Bone marrow smear; field centered on one cell:
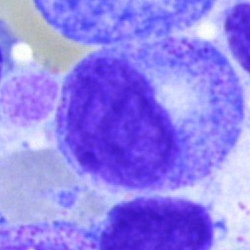Showing a myelocyte.